Bone marrow smear · 250×250 px · cropped around one cell
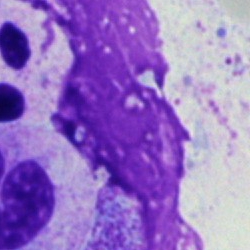
Specimen: bone marrow aspirate smear.
Morphological class: artifact.